Brightfield microscopy, 40× oil immersion · cell of interest centered in the field · bone marrow aspirate smear:
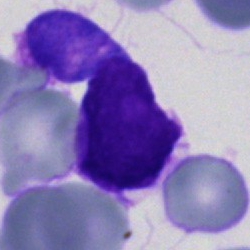
Cell: blast.